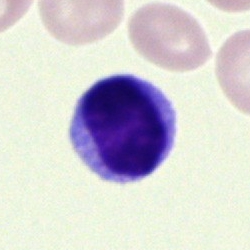
Bone marrow smear showing a lymphocyte.